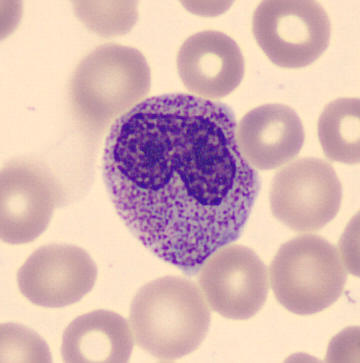

Cropped around one cell; image size 360×363.
Specimen: peripheral blood film.
Cell: metamyelocyte.